Bone marrow smear. 40× objective, oil immersion. May-Grünwald-Giemsa/Pappenheim stain — 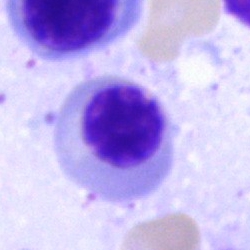Nucleated red blood cell.